Bone marrow smear
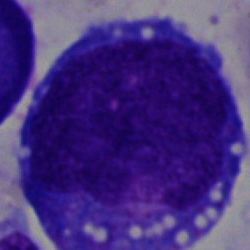 Morphology consistent with a blast.